Brightfield, 40× oil-immersion objective · bone marrow aspirate smear.
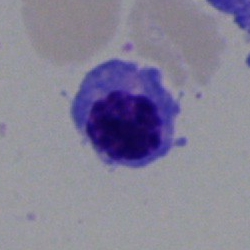 Classification: nucleated red blood cell.